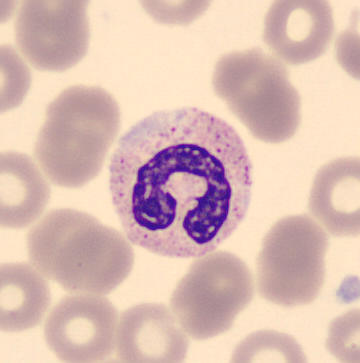Morphological class: neutrophil (band). Cell of interest centered in the field; MGG stain; peripheral blood film.